Bone marrow aspirate smear · brightfield microscopy, 40× oil immersion
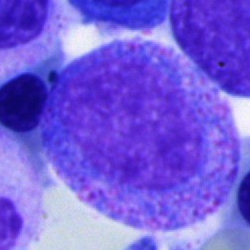
{"cell_type": "promyelocyte"}